Bone marrow smear — 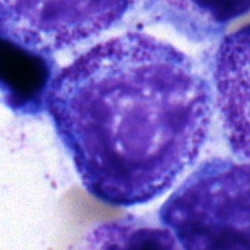This is a promyelocyte.